Bone marrow smear. 250 by 250 pixels: 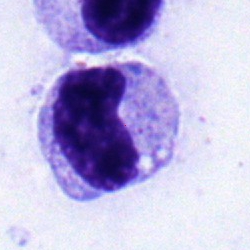
Q: What cell is this?
A: It is a metamyelocyte.